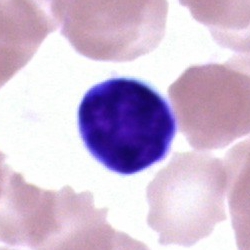
Cell type: lymphocyte.